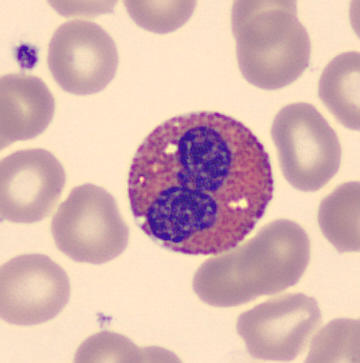 Peripheral blood film.

Cell type — eosinophil.